40× oil immersion; bone marrow aspirate smear:
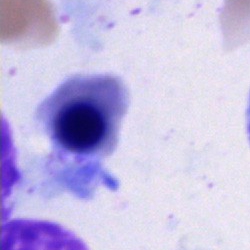

Morphology consistent with an erythroblast.